Bone marrow aspirate smear.
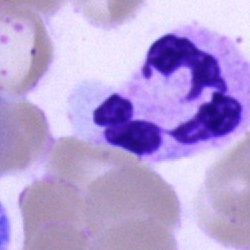
Q: What cell is this?
A: This is a neutrophil (segmented).